Peripheral blood smear: 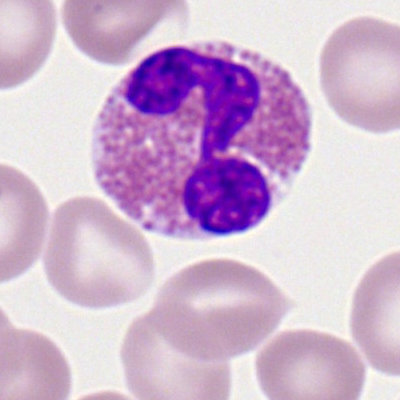
Q: What type of cell is this?
A: Eosinophil.